Bone marrow aspirate smear.
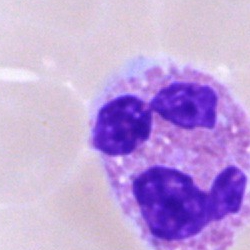Specimen: bone marrow smear.
Cell: eosinophilic granulocyte.
Lineage: myeloid.